Cell of interest centered in the field · peripheral blood film — 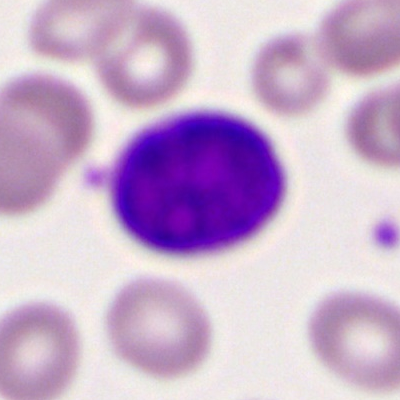 Specimen: peripheral blood smear.
Morphological class: myeloblast.